40× oil immersion. Bone marrow smear.
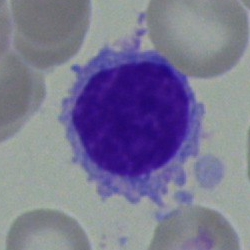
Lymphocyte.